Image size 250×250 · bone marrow smear
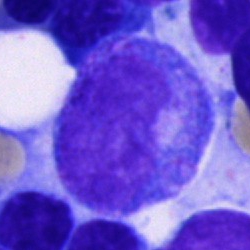Morphology consistent with a progranulocyte.